Automated cell imaging (CellaVision DM96) · peripheral blood smear · cropped around one cell: 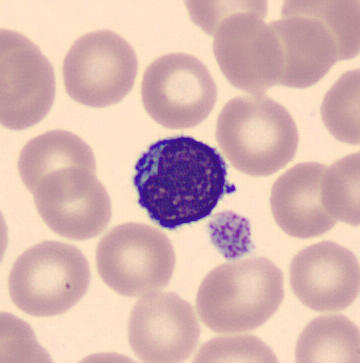Morphological class — lymphocyte.